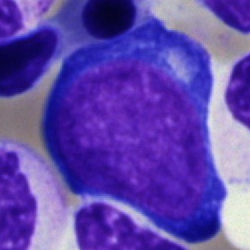
Single-cell crop from a bone marrow smear: pronormoblast.